Bone marrow smear. Cell of interest centered in the field.
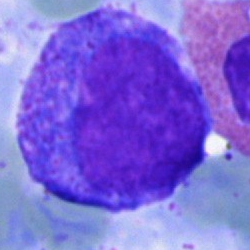 Promyelocyte.